Bone marrow aspirate smear — 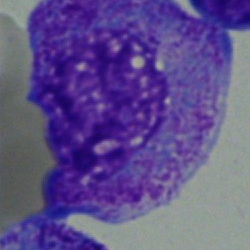Progranulocyte.